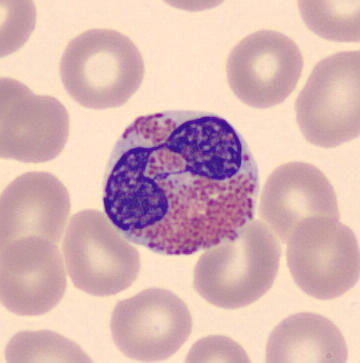The cell is eosinophil.